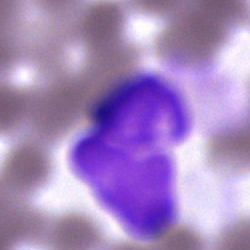 An artifact on a bone marrow smear.